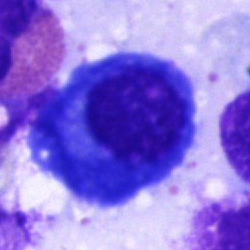
This is a plasmacyte.